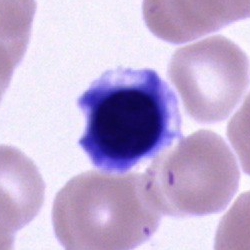Impression — nucleated red blood cell.